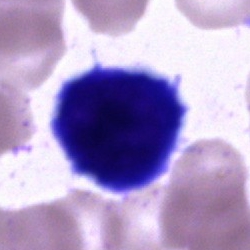
Specimen: bone marrow aspirate smear.
Classification: artifact.